Peripheral blood smear; 360 by 363 pixels; cell of interest centered in the field — 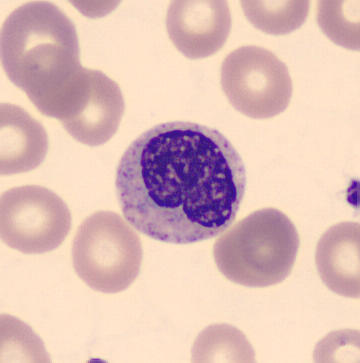Classification — metamyelocyte.